Bone marrow aspirate smear · cell of interest centered in the field
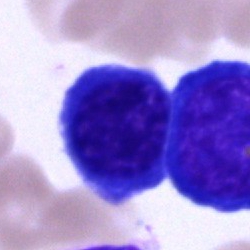

Q: What is shown here?
A: This is an erythroblast.